Bone marrow smear
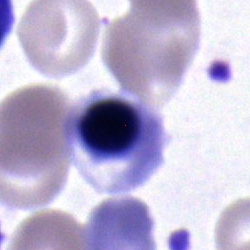

Cell: nucleated red cell.